Bone marrow smear: 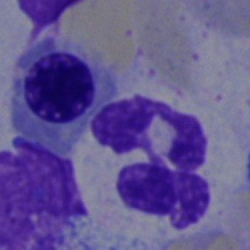

The cell shown is a neutrophil (segmented).